Bone marrow aspirate smear · brightfield, 40× oil-immersion objective
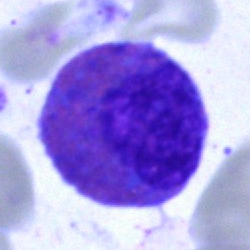

This is an eosinophil.